250×250 px · bone marrow aspirate smear:
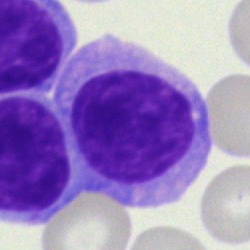The cell type is lymphocyte.